Field centered on one cell · 250 by 250 pixels · bone marrow smear
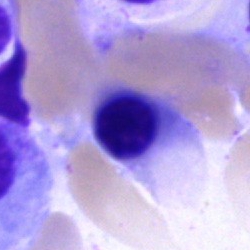
Morphology — normoblast.